Single-cell crop. Bone marrow smear — 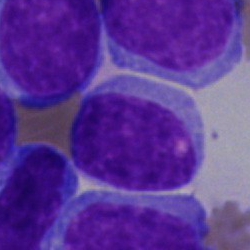 The morphological class is blast.